Bone marrow smear; single-cell crop:
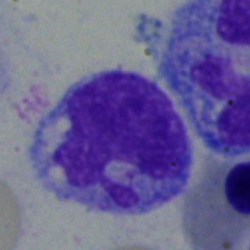

Specimen: bone marrow aspirate smear.
Cell: monocyte.